Bone marrow smear; May-Grünwald-Giemsa/Pappenheim stain; image size 250×250: 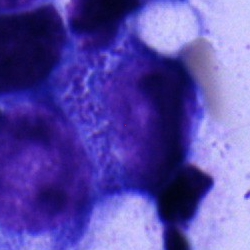
The cell is progranulocyte.